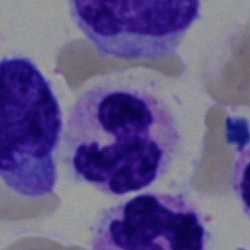
Classification = neutrophil (segmented).